Peripheral blood film
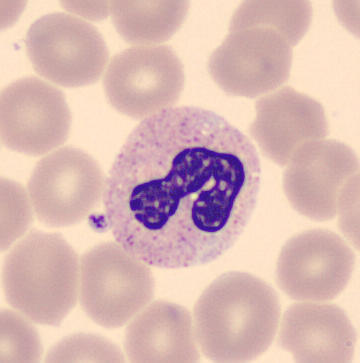 Cell at the center identified as a band-form neutrophil.